Brightfield, 40× oil-immersion objective; bone marrow smear: 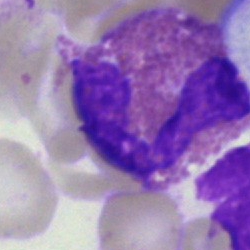Q: Which cell type is shown here?
A: This is an eosinophil.